Bone marrow smear:
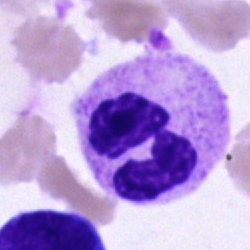 Impression → polymorphonuclear neutrophil.